Pappenheim-stained; bone marrow aspirate smear; single-cell crop:
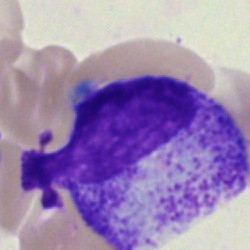

The morphological class is myelocyte.